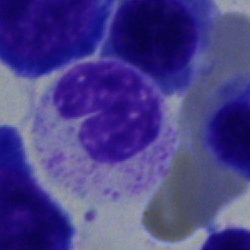A stab cell on a bone marrow smear.